Bone marrow aspirate smear. May-Grünwald-Giemsa stain — 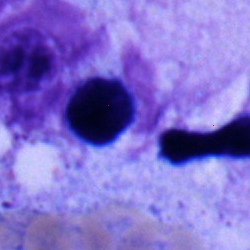
Classification: lymphocyte.